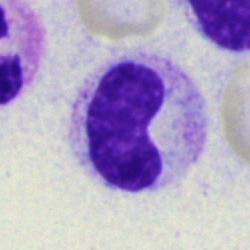 Q: Which cell type is shown here?
A: This is a stab cell.